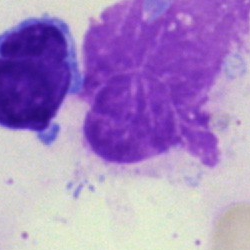
Morphological class: artefact.